May-Grünwald-Giemsa/Pappenheim stain. Bone marrow aspirate smear — 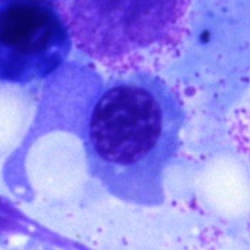 Q: What type of cell is this?
A: Erythroblast.